Bone marrow smear:
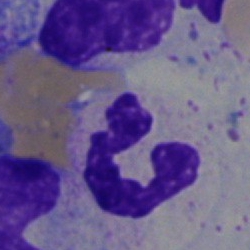
Q: What is shown here?
A: It is a segmented neutrophil.